Bone marrow aspirate smear · 40× objective, oil immersion — 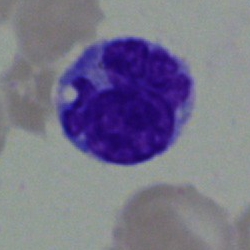A monocyte.